40× oil immersion · bone marrow smear · cell of interest centered in the field
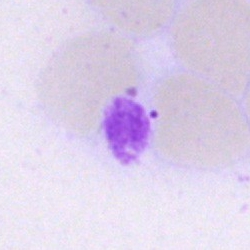Q: What is shown here?
A: Artifact.